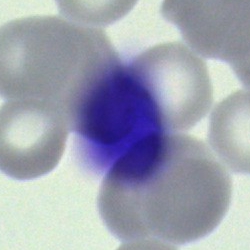
Morphological class — unidentifiable cell.